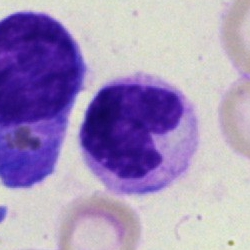 Cell: neutrophil (segmented).